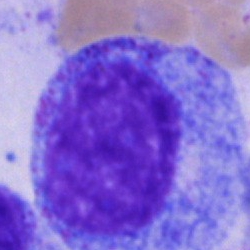

Single-cell crop from a bone marrow smear: progranulocyte.